Bone marrow aspirate smear
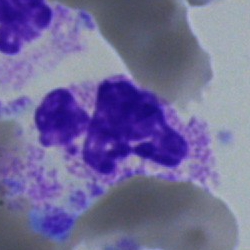

Morphological class = neutrophil (segmented).